Bone marrow aspirate smear; single-cell crop — 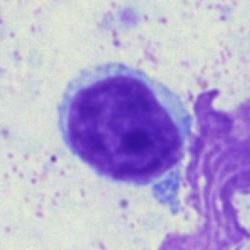Morphology consistent with a lymphocyte.